Bone marrow aspirate smear; 250 by 250 pixels — 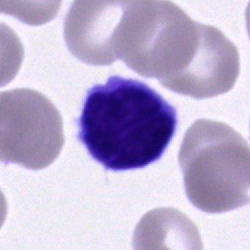

{"cell_type": "lymphocyte", "lineage": "lymphoid"}